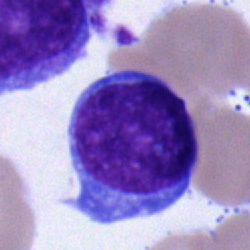

Single-cell crop from a bone marrow smear: blast cell.